Cropped around one cell. Bone marrow aspirate smear.
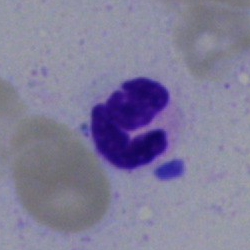Q: What is shown here?
A: Neutrophil (segmented).